250 by 250 pixels; bone marrow aspirate smear
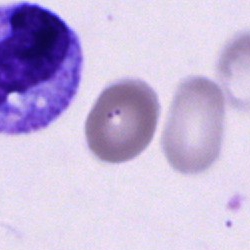
Morphological class = unidentifiable cell.